Bone marrow smear — 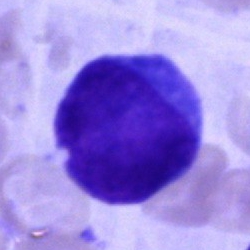Q: What cell is this?
A: Blast cell.